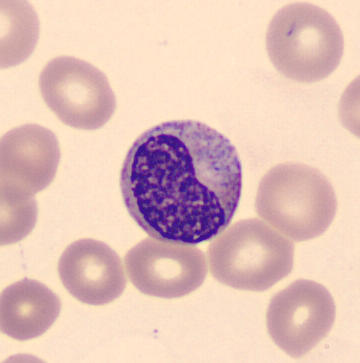
Acquisition: Peripheral blood smear. Cell — metamyelocyte.